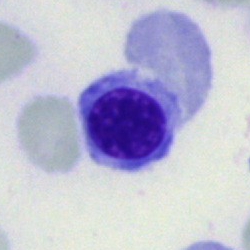 Cell = nucleated red blood cell.